Bone marrow aspirate smear · 250 by 250 pixels.
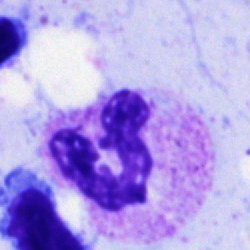Cell = segmented neutrophil.